Bone marrow smear
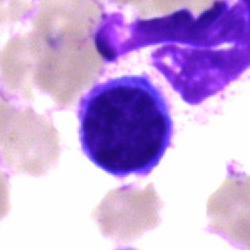
Q: What is shown here?
A: It is a lymphocyte.